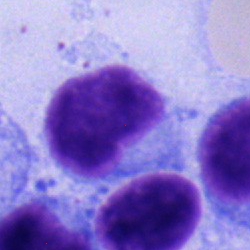 The cell is lymphocyte.